Cell of interest centered in the field · bone marrow aspirate smear: 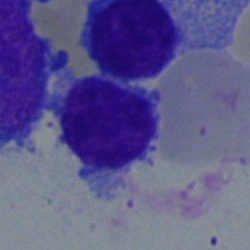Cell — lymphocyte.